Bone marrow aspirate smear
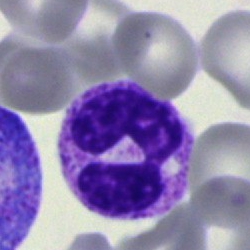
The cell shown is a polymorphonuclear neutrophil.